Bone marrow smear; cell of interest centered in the field: 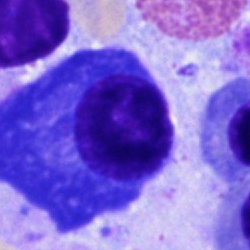

The cell shown is a plasmacyte.